Single-cell crop · bone marrow smear — 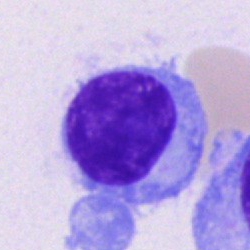
Specimen: bone marrow aspirate smear.
Cell type: plasmacyte.
Lineage: lymphoid.